Brightfield microscopy, 40× oil immersion · bone marrow smear:
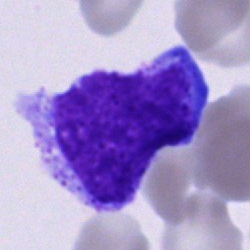Morphology consistent with an unidentifiable cell.